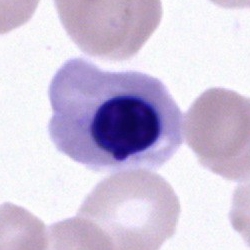Bone marrow aspirate smear, cell at the center — nucleated red cell.